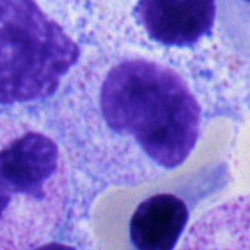

Morphology — metamyelocyte.